Bone marrow smear.
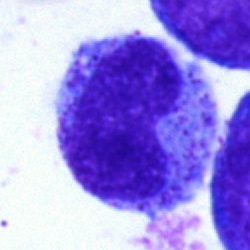
Morphological class — metamyelocyte.